Bone marrow smear.
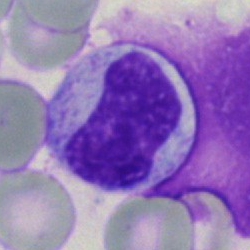

This is a metamyelocyte.